May-Grünwald-Giemsa stain. Bone marrow aspirate smear. 40× objective, oil immersion:
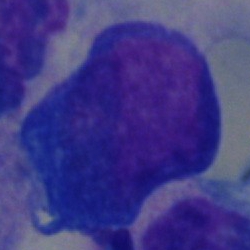Specimen: bone marrow aspirate smear.
Cell: artefact.